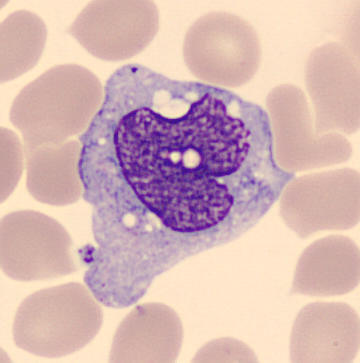 Peripheral blood film.

Q: What is shown here?
A: Monocyte.